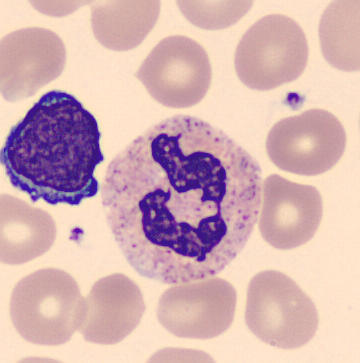
Peripheral blood film; May Grünwald-Giemsa stain. Q: Identify the cell.
A: It is a polymorphonuclear neutrophil.